MGG-stained; single-cell crop; bone marrow aspirate smear: 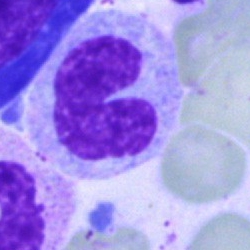 Q: Identify the cell.
A: It is a band neutrophil.